Bone marrow aspirate smear. 250×250 px: 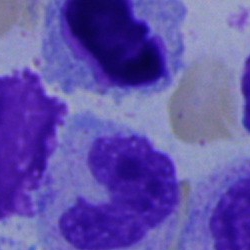This is a neutrophil (band).